Brightfield microscopy, 40× oil immersion. Bone marrow aspirate smear. Cell of interest centered in the field
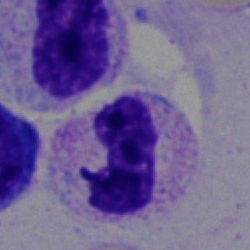
Q: What cell is this?
A: It is a neutrophil (band).